250×250. Bone marrow smear
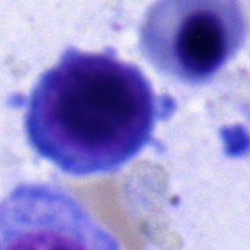 The cell is erythroblast.